Bone marrow smear; 40× objective, oil immersion
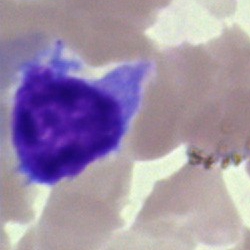Classification — lymphocyte.